Image size 250×250 · May-Grünwald-Giemsa stain · bone marrow aspirate smear.
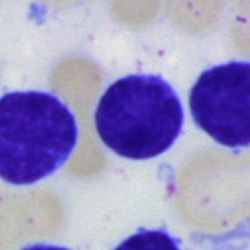 Morphological class = lymphocyte.